Bone marrow smear; 250 by 250 pixels; cropped around one cell — 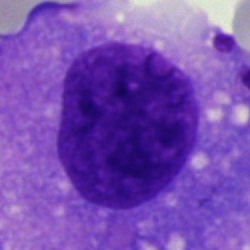Morphology consistent with an artefact.